Bone marrow smear.
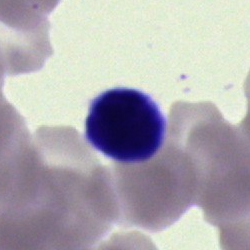

Cell type = artefact.